Peripheral blood film. Image size 400×400 — 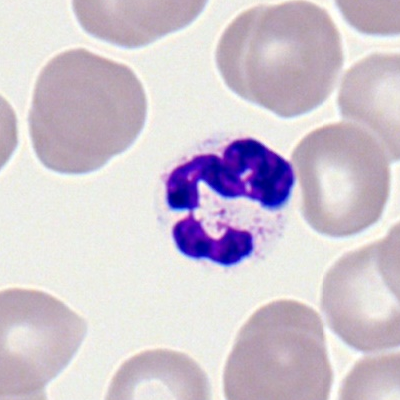 Q: What cell is this?
A: A neutrophil (segmented).